250 by 250 pixels. Bone marrow smear — 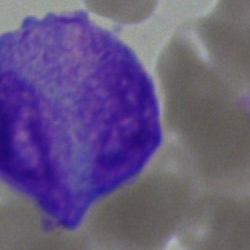 Morphology consistent with a blast.